Bone marrow aspirate smear · 250 by 250 pixels
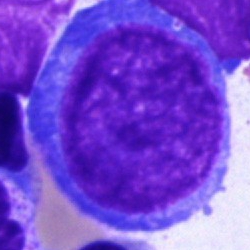
Classification = proerythroblast.